Bone marrow aspirate smear; brightfield microscopy, 40× oil immersion:
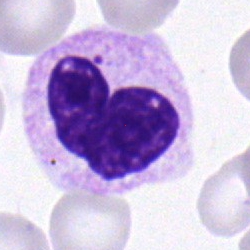A band neutrophil.